Bone marrow aspirate smear · 40× oil immersion
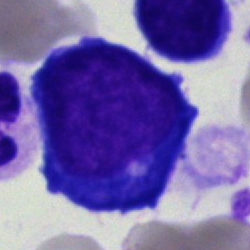
Cell = proerythroblast.